Pappenheim-stained. Bone marrow smear. 250×250 px
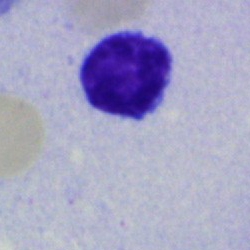
Showing a lymphocyte.